Bone marrow smear.
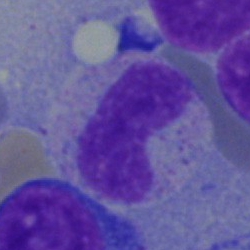

The cell shown is a band neutrophil.